Pappenheim-stained · bone marrow smear
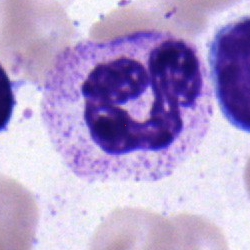 Segmented neutrophil.